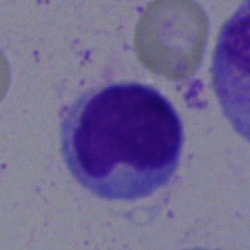 A lymphocyte.